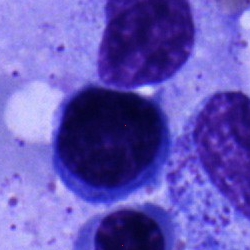 {"cell_type": "normoblast"}